Bone marrow smear
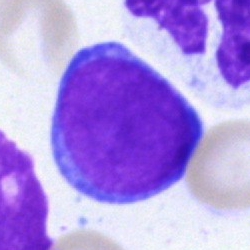Q: What is the morphological classification of this cell?
A: This is a blast cell.